Bone marrow smear: 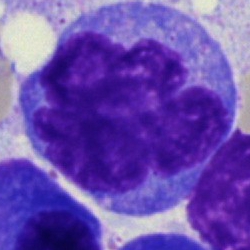
Specimen: bone marrow aspirate smear.
Cell type: monocyte.